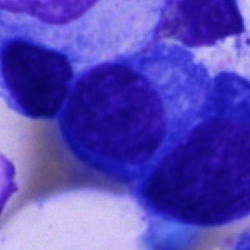
Specimen: bone marrow aspirate smear.
Cell type: plasma cell.
Lineage: lymphoid.